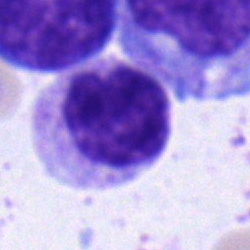
Impression — myelocyte.